Bone marrow aspirate smear — 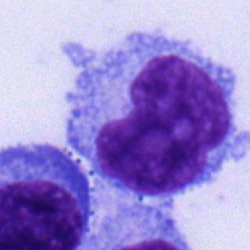 Specimen: bone marrow smear.
Cell: lymphocyte.